Bone marrow aspirate smear — 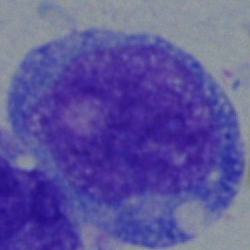

Morphological class = blast cell.